Bone marrow smear: 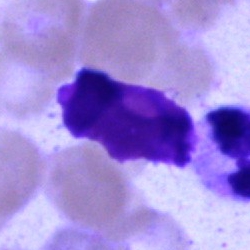Impression → artifact.